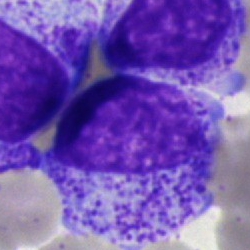 {"cell_type": "myelocyte", "lineage": "myeloid"}